Bone marrow aspirate smear
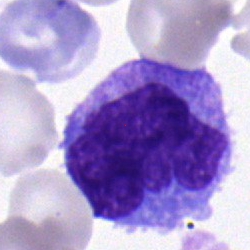 A monocyte.